Bone marrow aspirate smear: 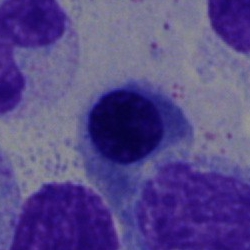 Nucleated red cell.